Bone marrow aspirate smear: 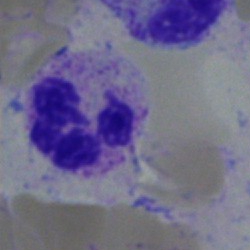 Specimen: bone marrow smear.
Cell type: polymorphonuclear neutrophil.
Lineage: myeloid.